Bone marrow smear · image size 250×250:
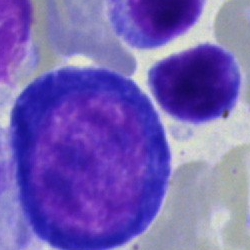
Impression → proerythroblast.